MGG-stained · bone marrow smear — 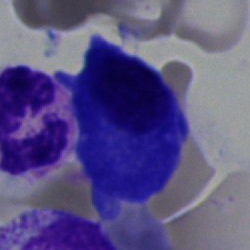The cell type is plasmacyte.